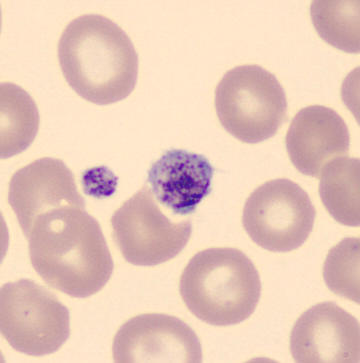MGG-stained · peripheral blood smear.
Classification: platelet (thrombocyte).